Romanowsky-type stain · peripheral blood smear — 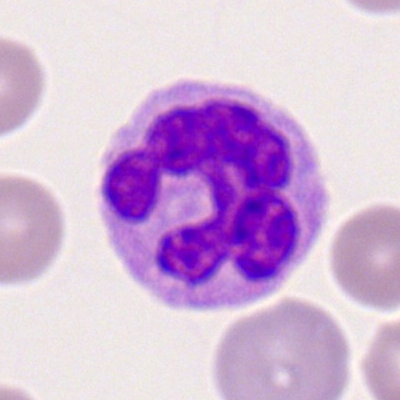

Classification = monocyte.